Peripheral blood smear:
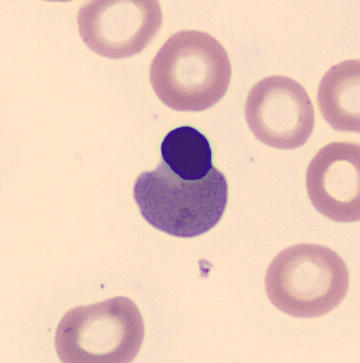Specimen: peripheral blood smear.
Morphological class: nucleated red blood cell.